Bone marrow smear
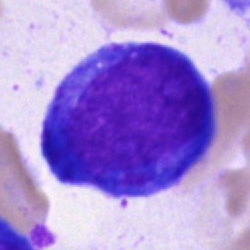 {"cell_type": "blast"}